Cell of interest centered in the field · bone marrow aspirate smear:
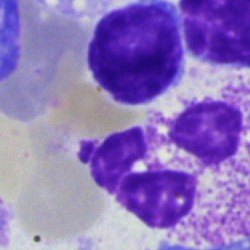
Morphology — polymorphonuclear neutrophil.